Bone marrow smear.
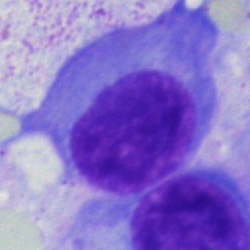

Impression — plasma cell.